Cell of interest centered in the field · bone marrow smear
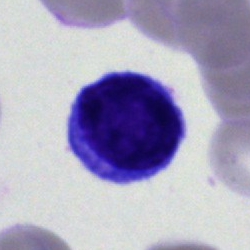This is a lymphocyte.